Bone marrow smear: 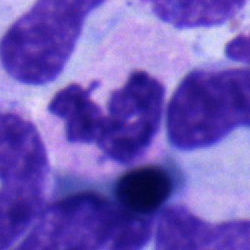 Morphology consistent with a neutrophil (segmented).